Bone marrow smear: 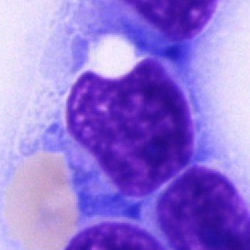

Q: Identify the cell.
A: A blast cell.